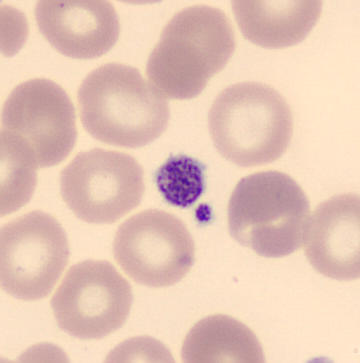 Classification — thrombocyte.

Peripheral blood smear.